Bone marrow aspirate smear — 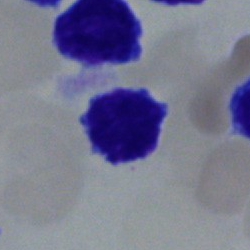Cell type = lymphocyte.